40× oil immersion. Bone marrow smear. 250 by 250 pixels
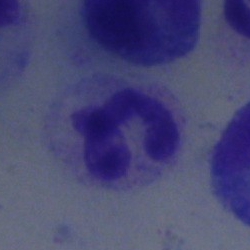 Cell = neutrophil (segmented).